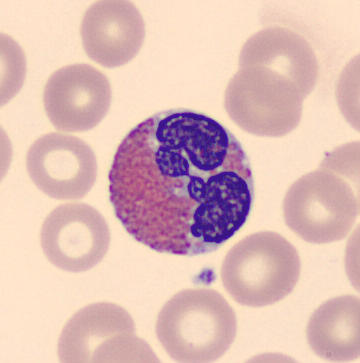

Cell — eosinophilic granulocyte.

Image: Field centered on one cell; peripheral blood smear; 360×363 px.